Bone marrow smear: 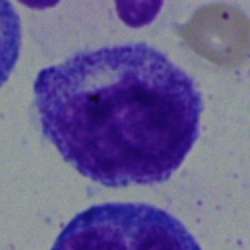 Morphological class = myelocyte.